Peripheral blood smear.
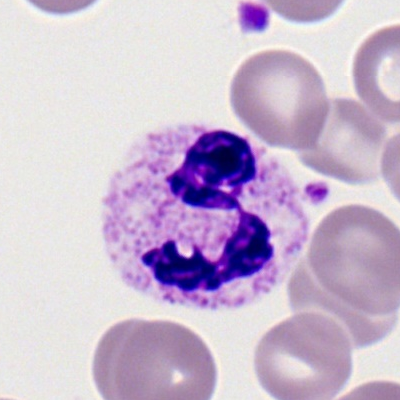Specimen: peripheral blood smear.
Cell type: polymorphonuclear neutrophil.
Lineage: myeloid.